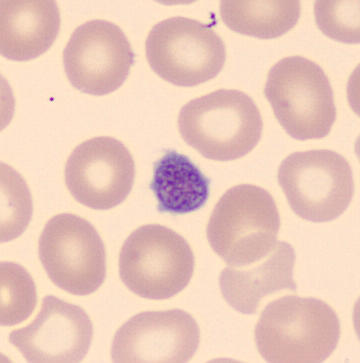 {"cell_type": "platelet"}